Bone marrow smear: 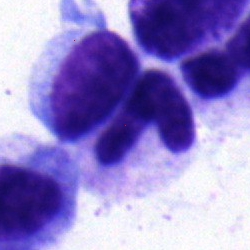Morphological class = band neutrophil.